Bone marrow smear. Image size 250×250:
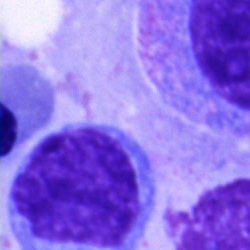Morphology consistent with an unidentifiable cell.